Peripheral blood smear. Romanowsky-stained — 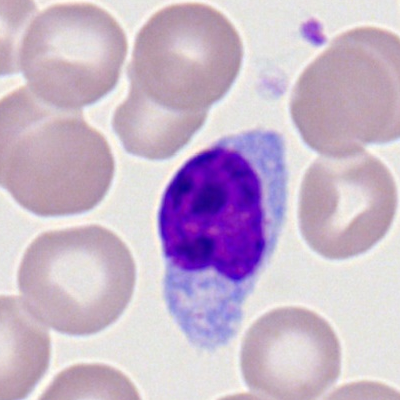 The morphological class is lymphocyte.